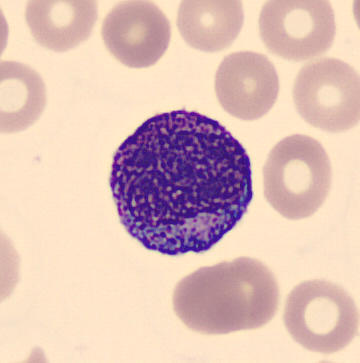

Showing a promyelocyte.